Bone marrow aspirate smear.
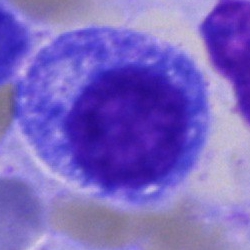

Morphological class — progranulocyte.